Bone marrow smear · cell of interest centered in the field.
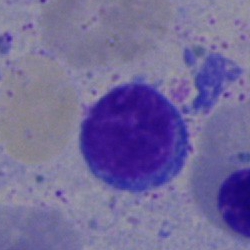 Impression — lymphocyte.